Bone marrow smear
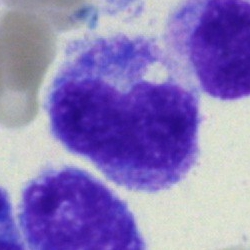
Classification — monocyte.